Bone marrow smear · field centered on one cell · 250 by 250 pixels — 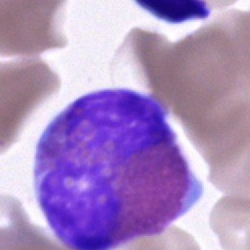 {"cell_type": "eosinophil", "lineage": "myeloid"}